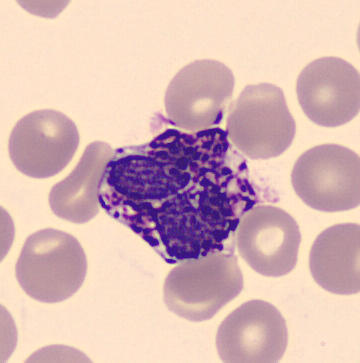
A basophil on a peripheral blood smear.